Bone marrow aspirate smear · single-cell crop — 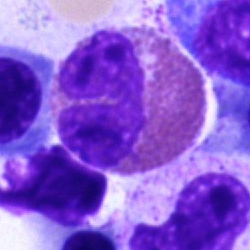
This is an eosinophilic granulocyte.